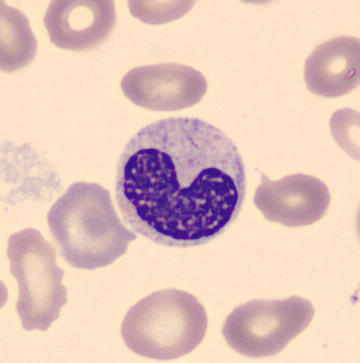Cell: neutrophil (band). Image: Peripheral blood smear.